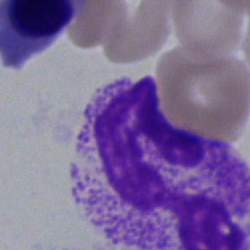A segmented neutrophil.